400×400. Peripheral blood smear
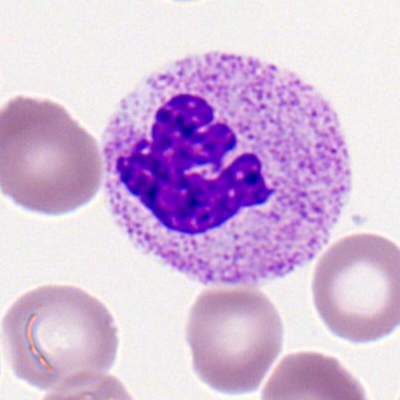 Specimen: peripheral blood smear.
Cell: segmented neutrophil.